May-Grünwald-Giemsa/Pappenheim stain; bone marrow smear
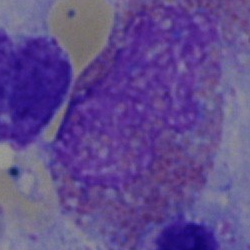

Showing an eosinophil.